Bone marrow aspirate smear.
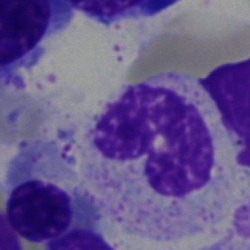

Classification: neutrophil (band).